40× oil immersion; 250×250; bone marrow aspirate smear: 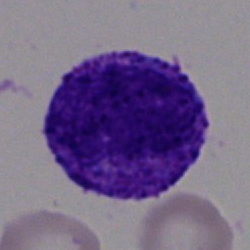Impression → promyelocyte.